Bone marrow aspirate smear: 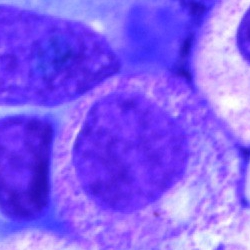Myelocyte.